Peripheral blood film — 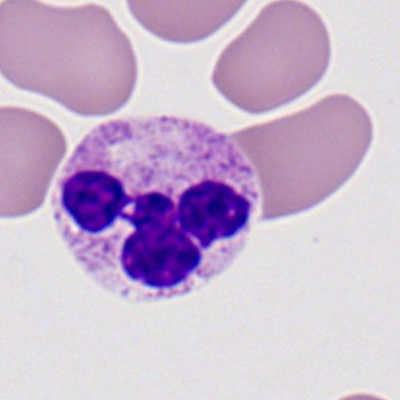Morphology consistent with a polymorphonuclear neutrophil.